Cropped around one cell. Image size 250×250. Bone marrow aspirate smear.
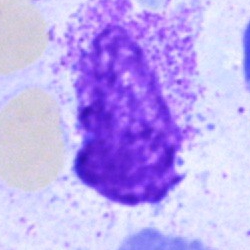Artifact.